Bone marrow aspirate smear: 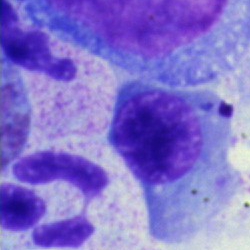
Morphology consistent with a nucleated red cell.